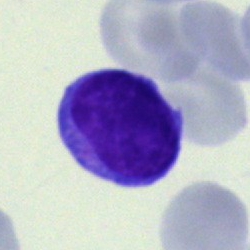A lymphocyte on a bone marrow smear.